Bone marrow smear: 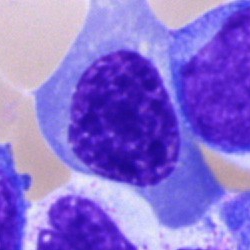 Impression → nucleated red cell.